Cell of interest centered in the field · 40× objective, oil immersion · bone marrow smear:
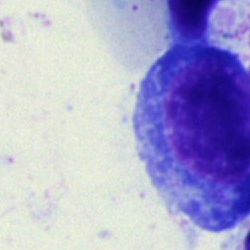

Cell = unidentifiable cell.